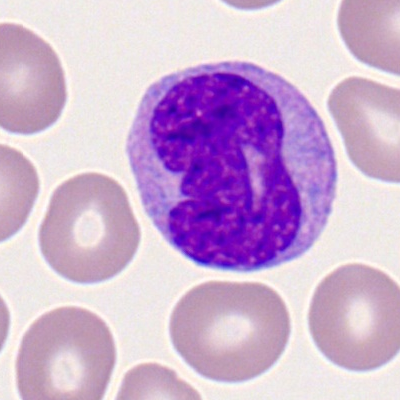

Cell — monocyte.